May-Grünwald-Giemsa stain · bone marrow smear
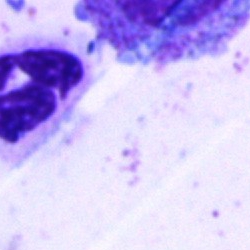Showing a polymorphonuclear neutrophil.